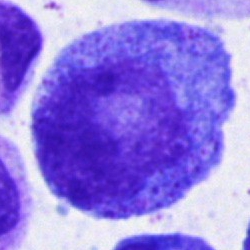
{"cell_type": "promyelocyte"}